Bone marrow smear
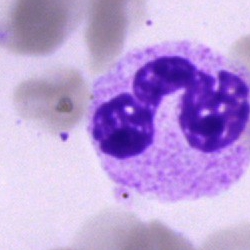

This is a neutrophil (segmented).